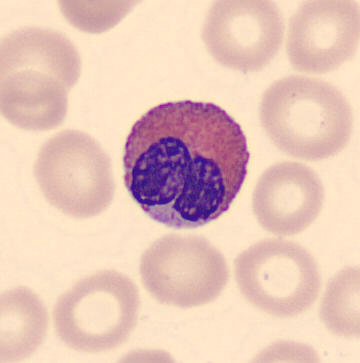
Showing an eosinophilic granulocyte.
Image: Peripheral blood film.